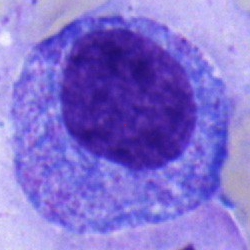 A progranulocyte on a bone marrow smear.